Bone marrow aspirate smear: 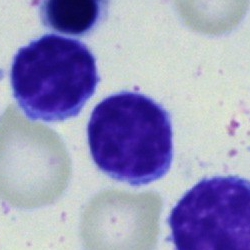Impression → lymphocyte.